Bone marrow aspirate smear
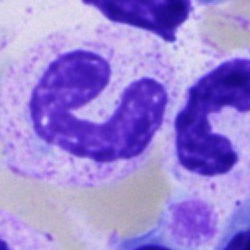

Morphological class — stab cell.